250×250. Bone marrow smear. MGG-stained:
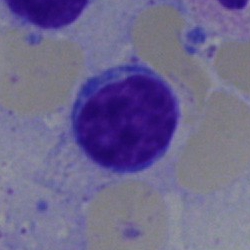

Cell at the center identified as a lymphocyte.